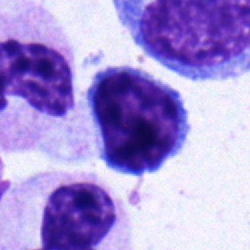
Specimen: bone marrow aspirate smear.
Cell type: lymphocyte.
Lineage: lymphoid.